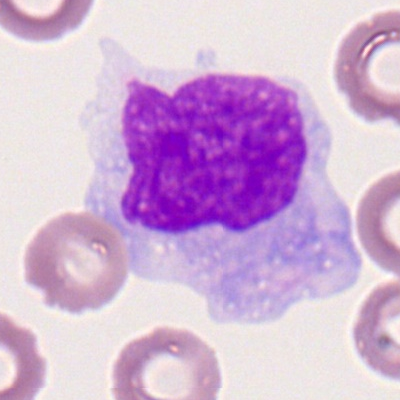
The cell shown is a monocyte.